Bone marrow smear:
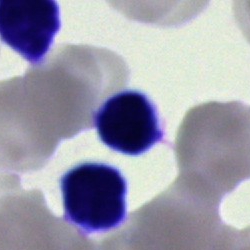Q: Which cell type is shown here?
A: This is a lymphocyte.